MGG-stained; 40× oil immersion; bone marrow aspirate smear
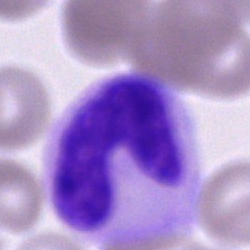 The morphological class is neutrophil (band).